Bone marrow aspirate smear:
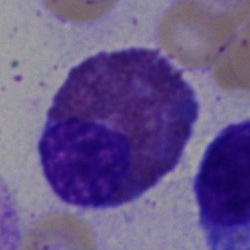 Eosinophilic granulocyte.